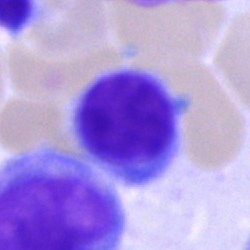

Q: Identify the cell.
A: This is a lymphocyte.